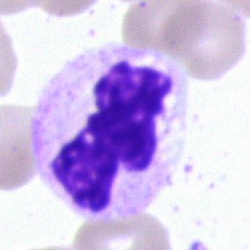
Cell: segmented neutrophil.